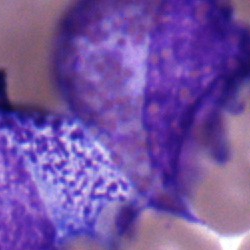 Morphological class — eosinophilic granulocyte.